Bone marrow smear
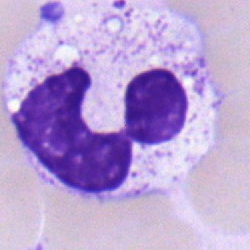 The cell shown is a polymorphonuclear neutrophil.